Bone marrow smear — 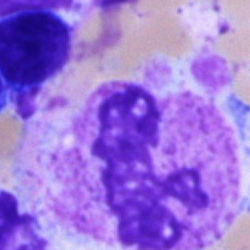
This is a neutrophil (segmented).